Bone marrow aspirate smear. 250×250. May-Grünwald-Giemsa/Pappenheim stain
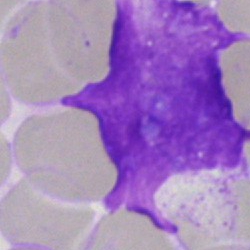

Morphological class = artifact.